Bone marrow smear · field centered on one cell:
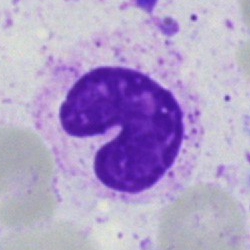

Cell at the center identified as a band-form neutrophil.